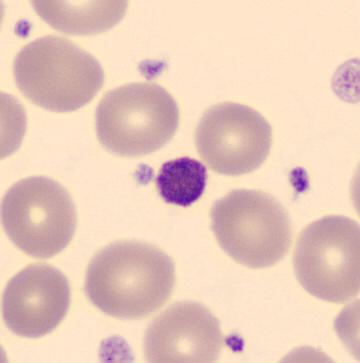
A platelet (thrombocyte). Peripheral blood film; 360×363.